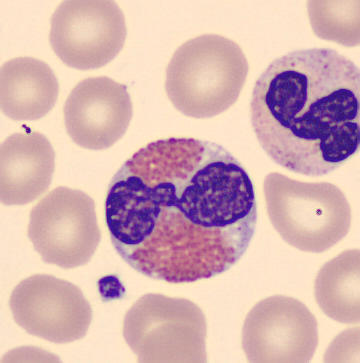 Specimen: peripheral blood smear.
Classification: eosinophilic granulocyte.
Lineage: myeloid.

Preparation: Cell of interest centered in the field.